Romanowsky stain · peripheral blood film — 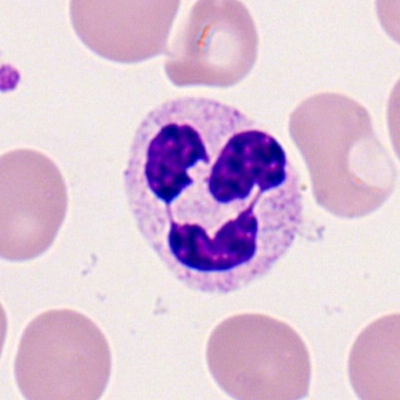 This is a polymorphonuclear neutrophil.